Brightfield, 40× oil-immersion objective. Bone marrow smear:
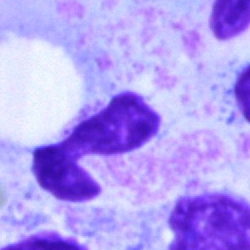Impression → segmented neutrophil.